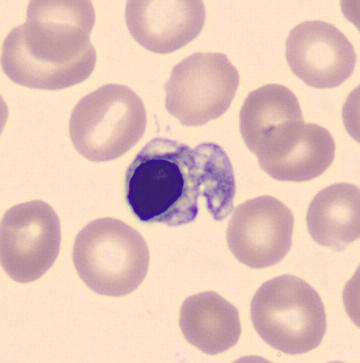
Q: What is shown here?
A: It is an erythroblast.